Bone marrow aspirate smear. Image size 250×250.
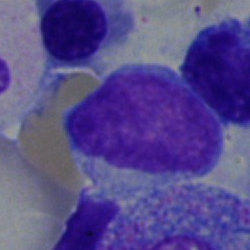
A blast.